Bone marrow aspirate smear · cell of interest centered in the field · May-Grünwald-Giemsa/Pappenheim stain — 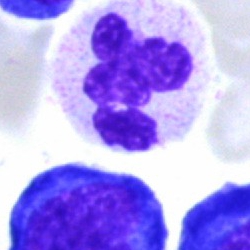
{"cell_type": "neutrophil (segmented)", "lineage": "myeloid"}